Bone marrow smear: 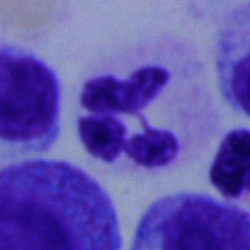A segmented neutrophil.